Bone marrow aspirate smear.
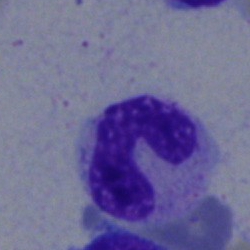
Q: What is the morphological classification of this cell?
A: A segmented neutrophil.